May-Grünwald-Giemsa-stained. Peripheral blood smear — 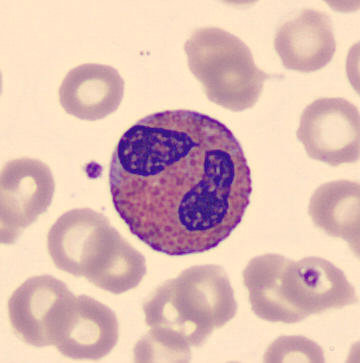
Specimen: peripheral blood film.
Cell: eosinophil.